100× oil immersion, 14.14 px/µm. Peripheral blood film
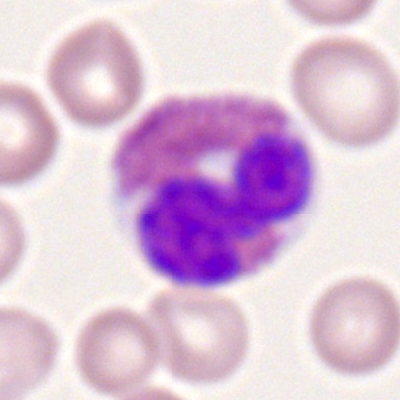
Eosinophilic granulocyte.